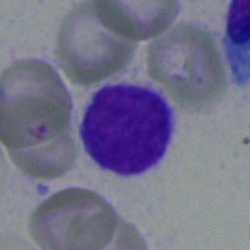
Bone marrow aspirate smear, cell at the center — lymphocyte.